MGG-stained. Bone marrow aspirate smear. Brightfield, 40× oil-immersion objective.
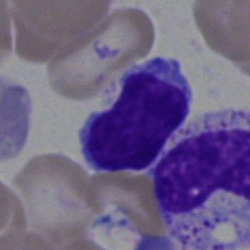

Morphological class = lymphocyte.